Cell of interest centered in the field · bone marrow smear · 250 by 250 pixels: 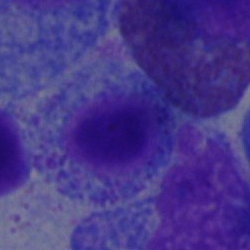
{"cell_type": "myelocyte"}